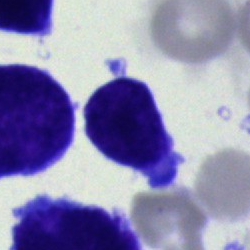
Classification: blast.